Brightfield microscopy, 40× oil immersion; May-Grünwald-Giemsa/Pappenheim stain; bone marrow smear.
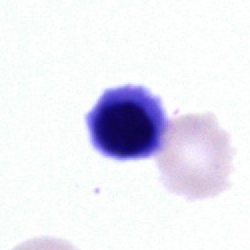

The morphological class is nucleated red cell.